Bone marrow aspirate smear
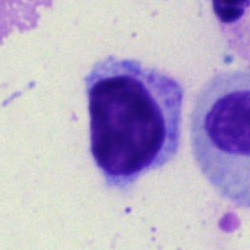 The cell is lymphocyte.